Bone marrow smear — 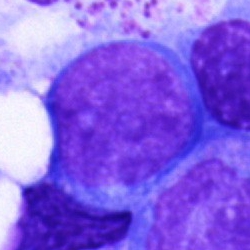

Blast.